Bone marrow smear:
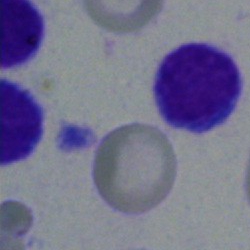Specimen: bone marrow smear.
Classification: lymphocyte.
Lineage: lymphoid.